Bone marrow smear.
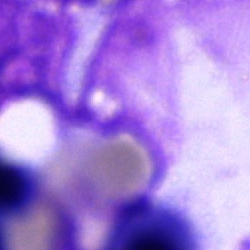Q: What is shown here?
A: Artefact.